May-Grünwald-Giemsa/Pappenheim stain. Bone marrow aspirate smear. Single-cell crop.
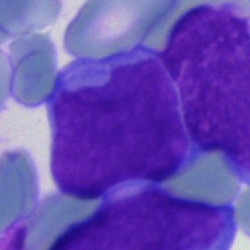

Specimen: bone marrow smear.
Classification: blast cell.